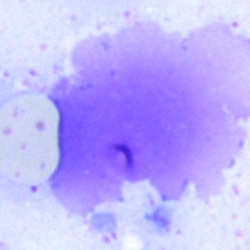 Q: What is shown here?
A: This is an artefact.